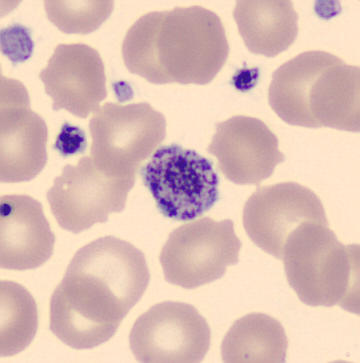
Peripheral blood smear.
Classification: platelet (thrombocyte).